Field centered on one cell · bone marrow smear:
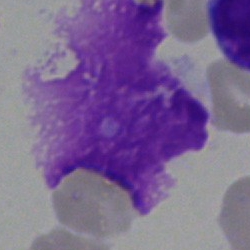 {"cell_type": "artifact"}